Peripheral blood film · 400 by 400 pixels: 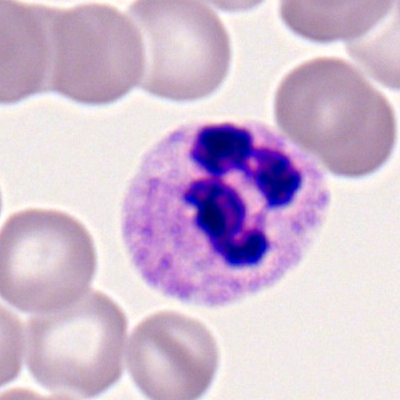Morphology consistent with a segmented neutrophil.